Bone marrow smear
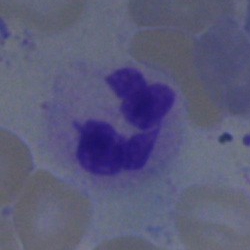Q: What type of cell is this?
A: Neutrophil (segmented).